Brightfield microscopy, 40× oil immersion · bone marrow aspirate smear — 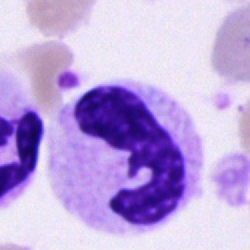Cell: stab cell.